Bone marrow smear; image size 250×250:
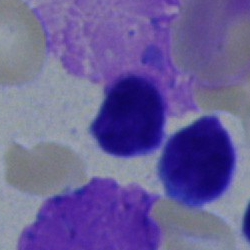Showing a lymphocyte.